Bone marrow aspirate smear:
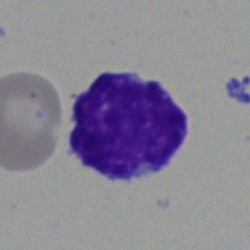 A lymphocyte.